Bone marrow smear:
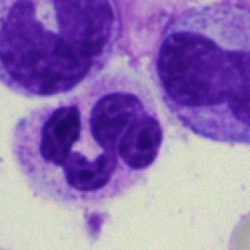
Q: Identify the cell.
A: A segmented neutrophil.